Bone marrow smear.
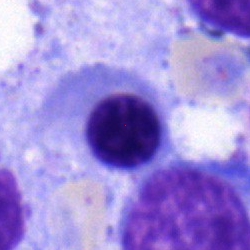 This is a nucleated red blood cell.